Bone marrow smear
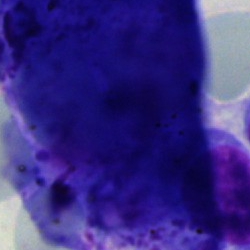

Morphology → artefact.